Peripheral blood film — 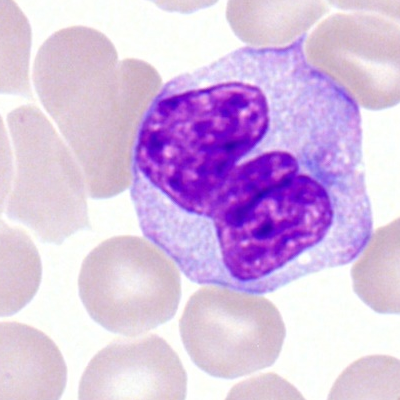 The classification is monocyte.